Bone marrow smear:
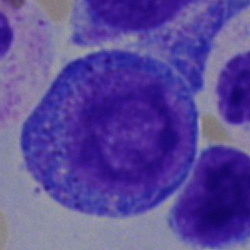
This is a progranulocyte.